Bone marrow smear
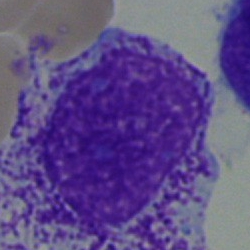 The cell shown is a myelocyte.